Bone marrow smear: 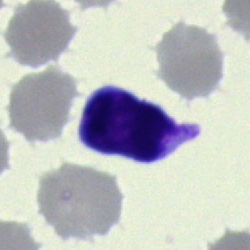
Cell at the center identified as a lymphocyte.